Field centered on one cell; bone marrow smear — 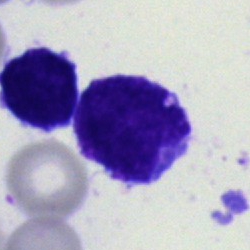Q: What is shown here?
A: It is a blast.